Bone marrow aspirate smear
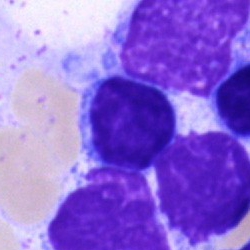
Morphological class — lymphocyte.